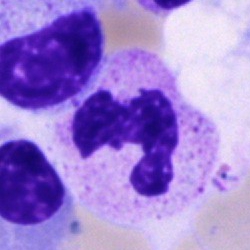
The cell shown is a polymorphonuclear neutrophil.